Peripheral blood film · field centered on one cell
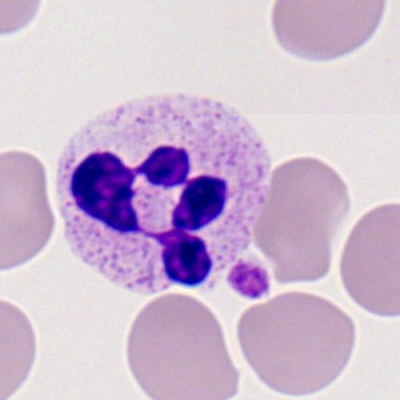The classification is polymorphonuclear neutrophil.